Bone marrow aspirate smear:
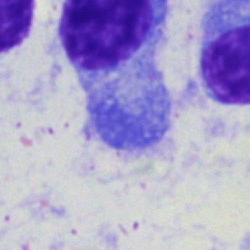

Cell type = plasma cell.